Bone marrow smear — 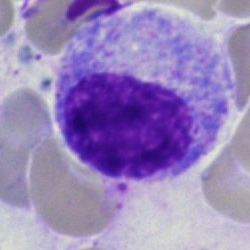Cell = myelocyte.